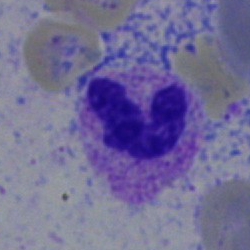
Impression — neutrophil (segmented).